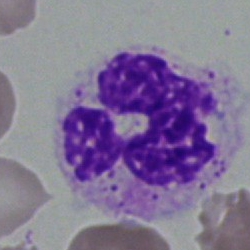
Morphological class = neutrophil (segmented).